Single-cell crop · bone marrow aspirate smear · 250 by 250 pixels
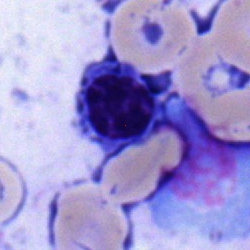

This is a nucleated red cell.